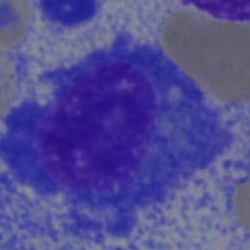{"cell_type": "plasma cell", "lineage": "lymphoid"}